Field centered on one cell. Peripheral blood film
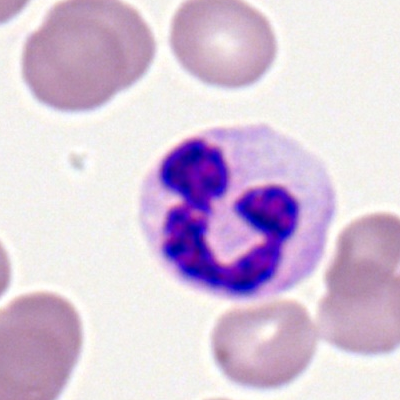 Morphology — polymorphonuclear neutrophil.